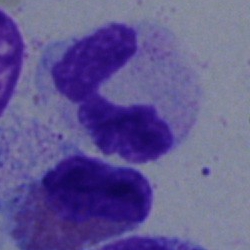 The cell shown is a polymorphonuclear neutrophil.